40× objective, oil immersion; bone marrow smear.
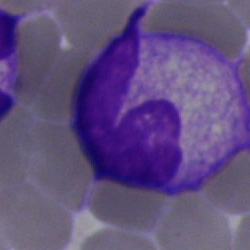
Showing a neutrophil (band).